Bone marrow smear — 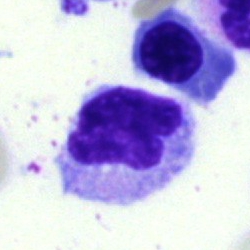Q: What is the morphological classification of this cell?
A: A monocyte.